Bone marrow smear — 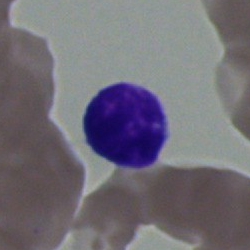 Morphological class = lymphocyte.